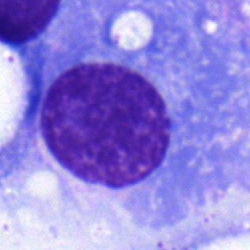

Plasmacyte.